Bone marrow smear:
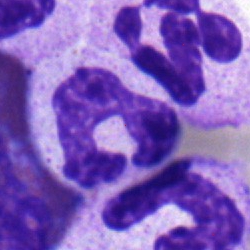
Cell type: segmented neutrophil.